Bone marrow smear: 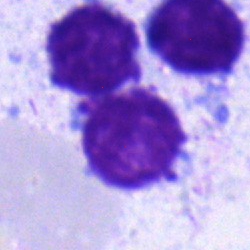

The cell type is lymphocyte.